Peripheral blood smear · cropped around one cell
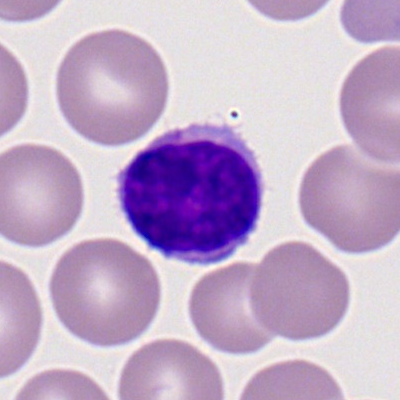
The cell type is typical lymphocyte.